250×250 px. Bone marrow aspirate smear:
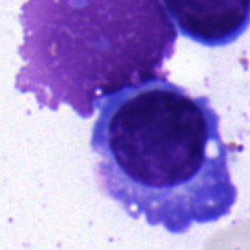 Morphology consistent with a plasma cell.